Bone marrow smear; 40× oil immersion:
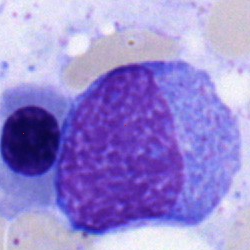Morphology consistent with a monocyte.